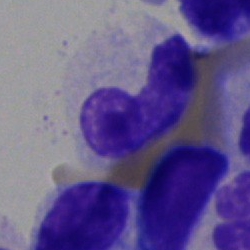 {"cell_type": "band neutrophil", "lineage": "myeloid"}